Bone marrow smear.
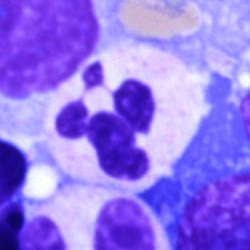
Cell at the center identified as a segmented neutrophil.